Pappenheim-stained · bone marrow smear · cell of interest centered in the field:
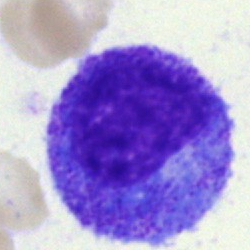
Specimen: bone marrow smear.
Cell: progranulocyte.